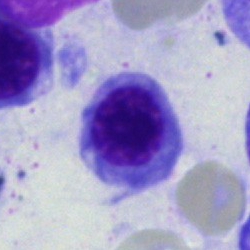 Morphology consistent with a nucleated red cell.